Bone marrow aspirate smear: 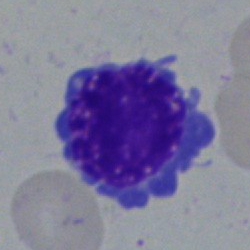
Morphology — normoblast.